Bone marrow smear: 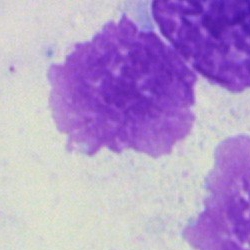Q: What is shown here?
A: An artefact.